250×250 px. Bone marrow aspirate smear.
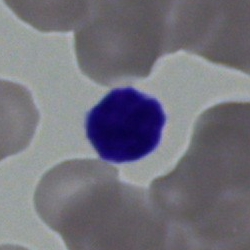Cell type — lymphocyte.